Pappenheim-stained · bone marrow aspirate smear.
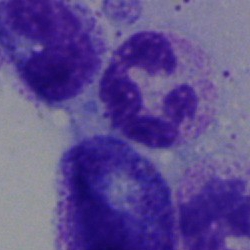 The cell shown is a segmented neutrophil.